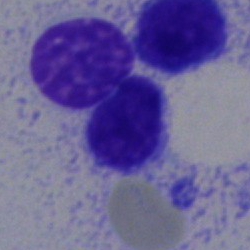
Single-cell crop from a bone marrow smear: lymphocyte.